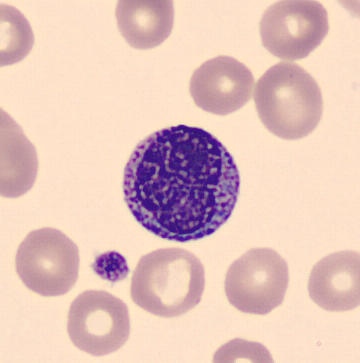
Showing a myelocyte.